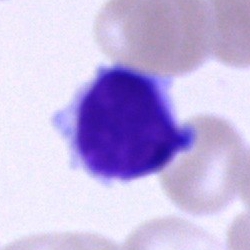

This is a lymphocyte.